Bone marrow aspirate smear: 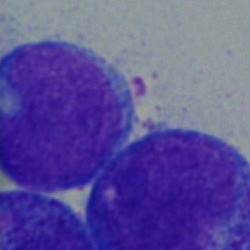
Cell type: blast.